Bone marrow aspirate smear:
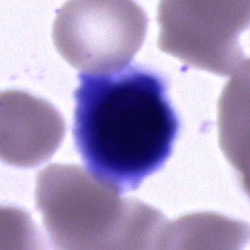
This is an unidentifiable cell.